Bone marrow smear — 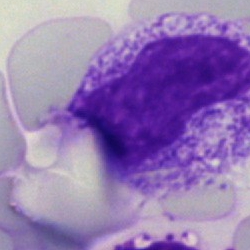

Q: What is shown here?
A: This is a metamyelocyte.